Bone marrow smear:
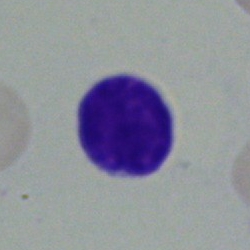

Impression → lymphocyte.